Bone marrow smear; cell of interest centered in the field; brightfield, 40× oil-immersion objective — 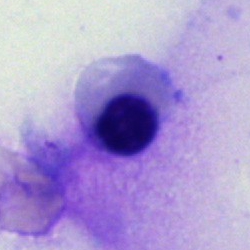 This is an erythroblast.